Bone marrow smear · cropped around one cell.
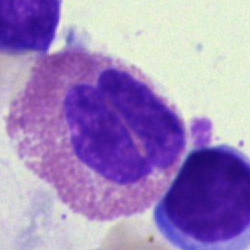

This is an eosinophil.